250×250. May-Grünwald-Giemsa stain. Bone marrow smear
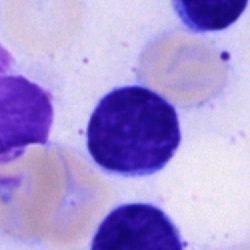
Q: Identify the cell.
A: Lymphocyte.